Bone marrow aspirate smear:
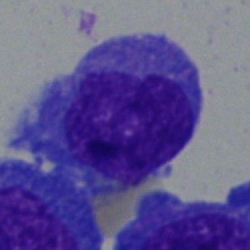Blast cell.